Bone marrow smear
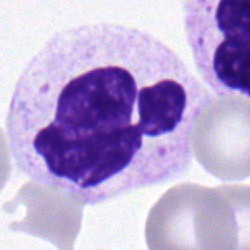

Morphology — segmented neutrophil.